Bone marrow smear; cell of interest centered in the field.
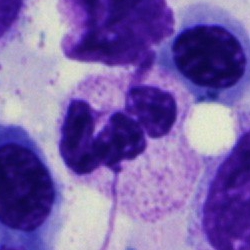 Q: Which cell type is shown here?
A: Segmented neutrophil.